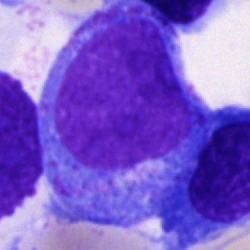Q: What cell is this?
A: This is a promyelocyte.